Bone marrow aspirate smear; 250×250.
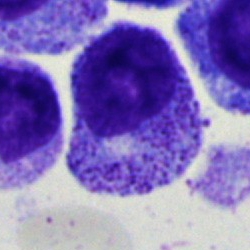 Specimen: bone marrow smear.
Classification: myelocyte.